Bone marrow smear:
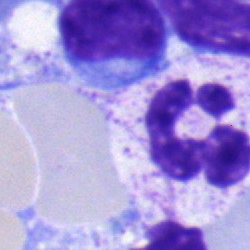Q: What cell is this?
A: Polymorphonuclear neutrophil.